Bone marrow aspirate smear: 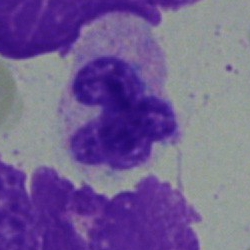
{"cell_type": "segmented neutrophil", "lineage": "myeloid"}